Bone marrow aspirate smear — 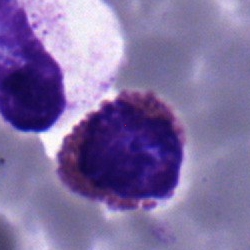

Cell — eosinophil.